Bone marrow smear: 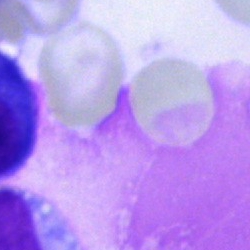 Artefact.